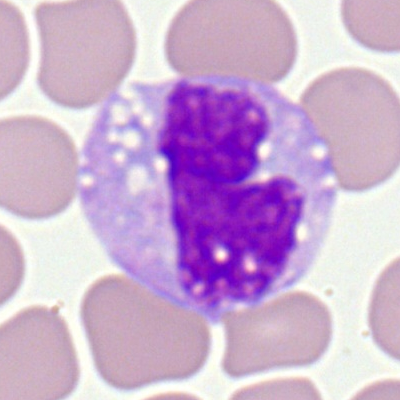
Cell at the center identified as a monocyte.